Bone marrow smear — 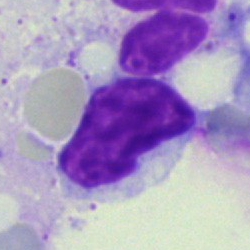 Lymphocyte.